Bone marrow aspirate smear:
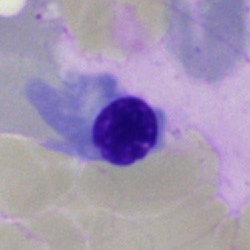 Classification — erythroblast.